Bone marrow aspirate smear
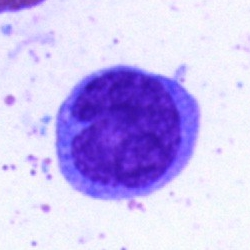 Morphology — lymphocyte.